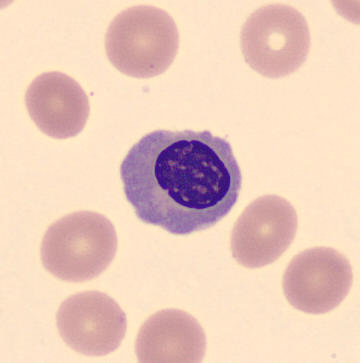

Morphology consistent with a normoblast.